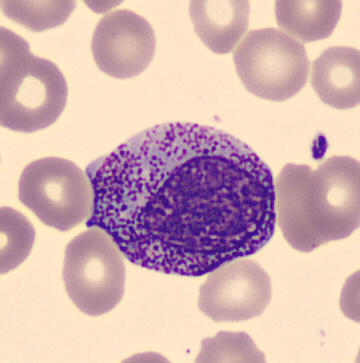

The cell shown is a progranulocyte.